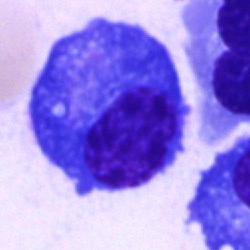Bone marrow aspirate smear, cell at the center — plasma cell.